Cell of interest centered in the field · bone marrow aspirate smear — 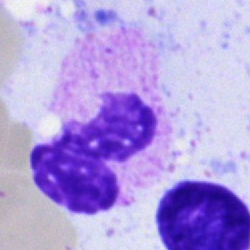 Q: What cell is this?
A: It is a segmented neutrophil.